Peripheral blood smear. Single-cell crop — 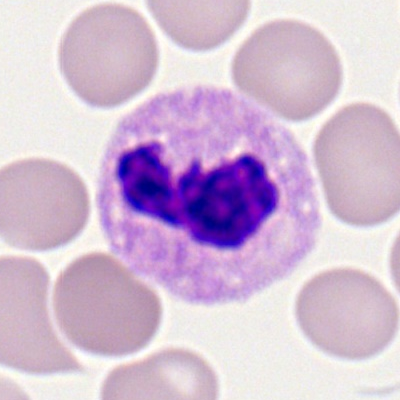Q: Which cell type is shown here?
A: This is a neutrophil (segmented).